Bone marrow smear. MGG-stained.
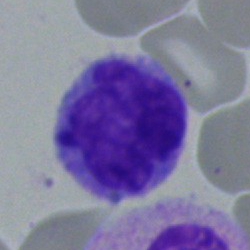 This is a monocyte.